40× objective, oil immersion; bone marrow smear; May-Grünwald-Giemsa stain.
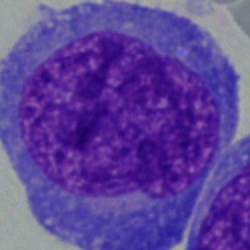
Impression — blast cell.